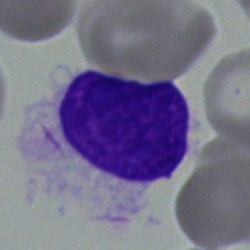

This is an artifact.